Peripheral blood smear:
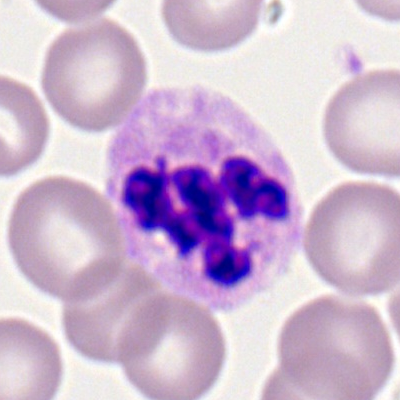 Cell at the center identified as a polymorphonuclear neutrophil.